Field centered on one cell; bone marrow smear
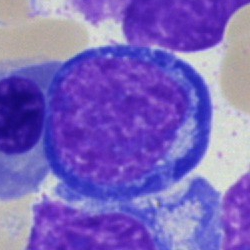Morphology consistent with a nucleated red cell.